Peripheral blood smear: 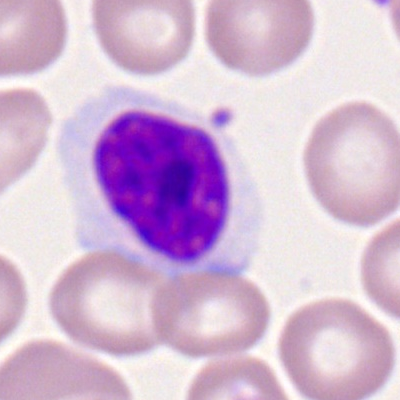 A typical lymphocyte.